40× objective, oil immersion · bone marrow smear.
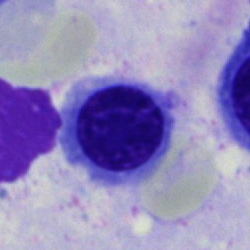 This is a nucleated red cell.